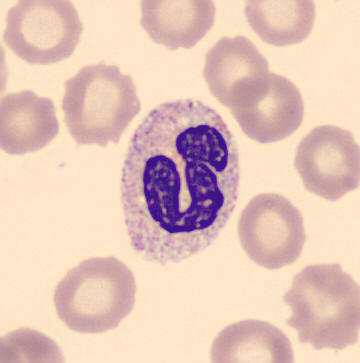
Peripheral blood film · 360 by 363 pixels. Q: What is shown here?
A: This is a polymorphonuclear neutrophil.